Bone marrow smear. Single-cell crop
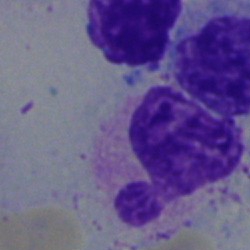Polymorphonuclear neutrophil.